MGG-stained. Bone marrow smear. 250×250
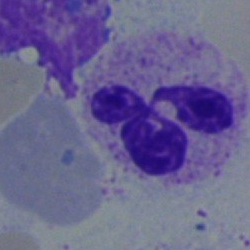
Q: Identify the cell.
A: This is a segmented neutrophil.